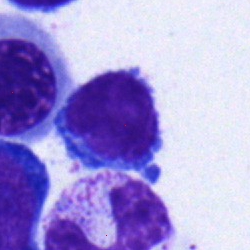
Cell type: lymphocyte.